Bone marrow aspirate smear:
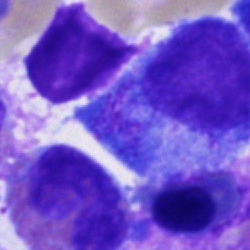 Cell at the center identified as an artefact.